Cropped around one cell; bone marrow smear; May-Grünwald-Giemsa stain:
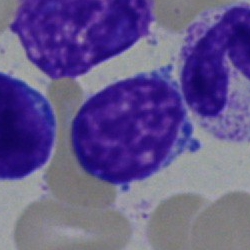

Cell at the center identified as a lymphocyte.